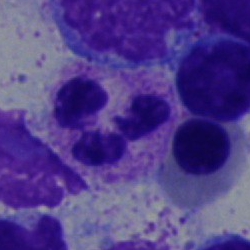

Specimen: bone marrow smear.
Cell type: neutrophil (segmented).
Lineage: myeloid.